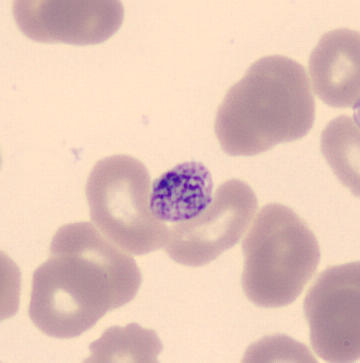360×363 px; peripheral blood smear.
A platelet (thrombocyte).